Bone marrow aspirate smear.
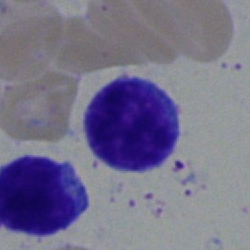Specimen: bone marrow smear.
Classification: lymphocyte.